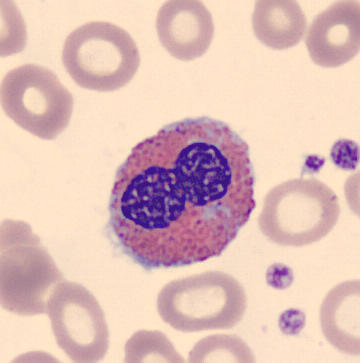
This is an eosinophil.